Brightfield, 100× oil-immersion objective; 400 by 400 pixels; peripheral blood film:
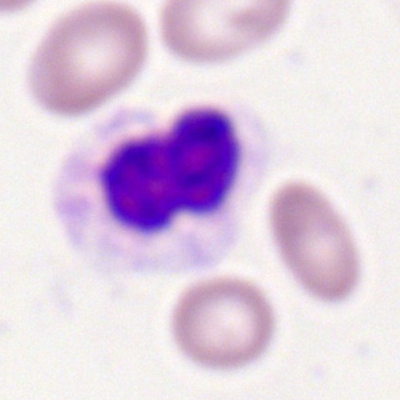
Cell at the center identified as a segmented neutrophil.